Bone marrow smear.
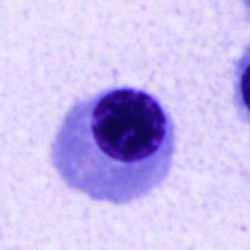 Q: Which cell type is shown here?
A: This is a nucleated red blood cell.